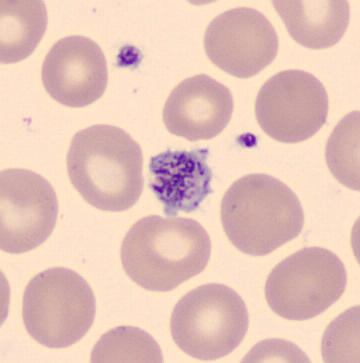Impression — platelet (thrombocyte). Image: Peripheral blood film · automated cell imaging (CellaVision DM96).